Image size 250×250. Bone marrow aspirate smear — 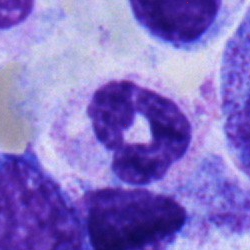
Impression — polymorphonuclear neutrophil.